Bone marrow aspirate smear: 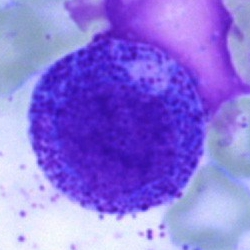

The morphological class is promyelocyte.